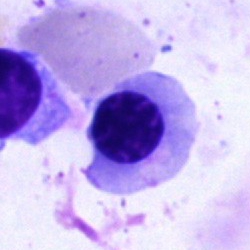Morphological class — nucleated red cell.